Bone marrow aspirate smear · 40× objective, oil immersion:
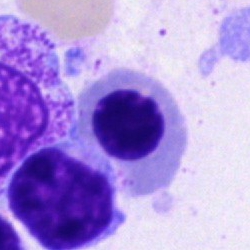Cell type — erythroblast.